Peripheral blood film.
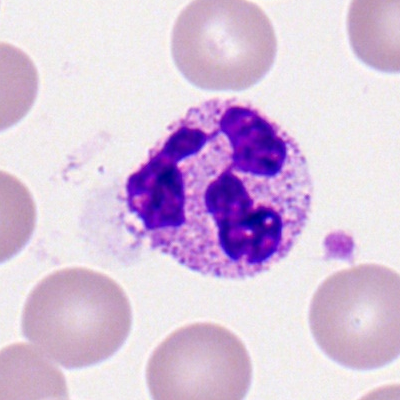
The classification is segmented neutrophil.